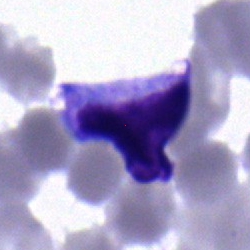
Cell at the center identified as a lymphocyte.